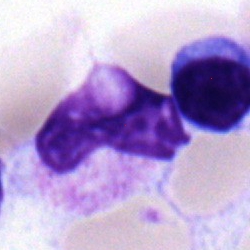
Classification — band-form neutrophil.